Cell of interest centered in the field. Bone marrow smear:
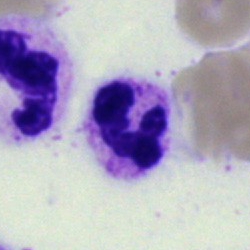
A segmented neutrophil.